Bone marrow smear; 250×250 px: 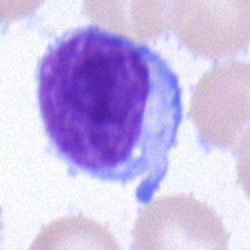 The cell shown is a lymphocyte.